Bone marrow aspirate smear:
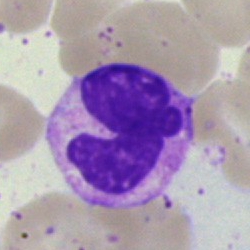 Cell — polymorphonuclear neutrophil.